Cropped around one cell · 40× objective, oil immersion · bone marrow smear: 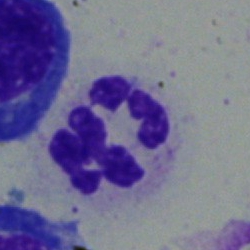Q: What is shown here?
A: This is a neutrophil (segmented).